Bone marrow aspirate smear.
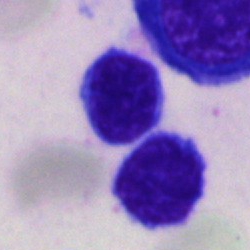
Classification — plasmacyte.